Bone marrow aspirate smear:
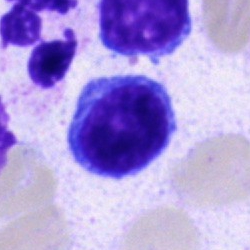 Cell type: lymphocyte.